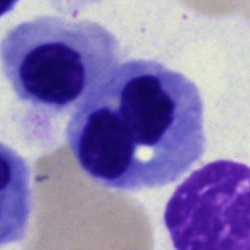
Cell type — nucleated red cell.